Bone marrow smear. 250 by 250 pixels — 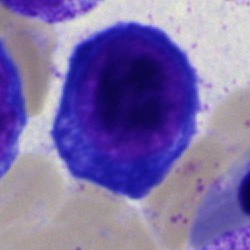

Q: What is the morphological classification of this cell?
A: Nucleated red blood cell.